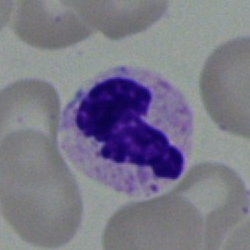

Morphology → segmented neutrophil.